Bone marrow aspirate smear; cell of interest centered in the field
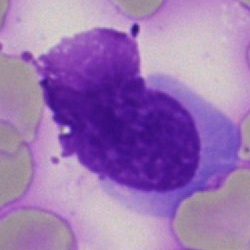
Showing a lymphocyte.